Peripheral blood smear
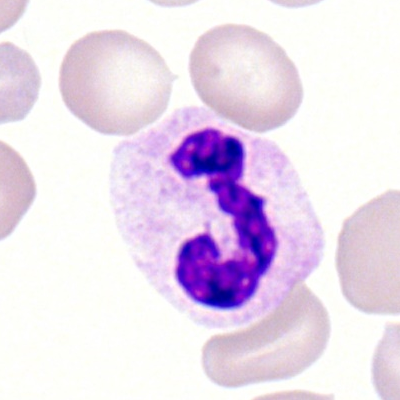
Morphology → polymorphonuclear neutrophil.